40× oil immersion · bone marrow smear
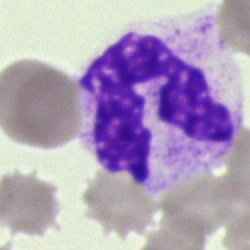Classification: neutrophil (segmented).